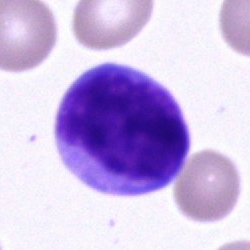Q: Identify the cell.
A: Lymphocyte.